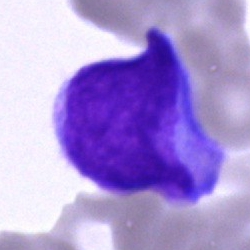

Q: Which cell type is shown here?
A: A blast.